40× oil immersion; bone marrow aspirate smear; May-Grünwald-Giemsa stain.
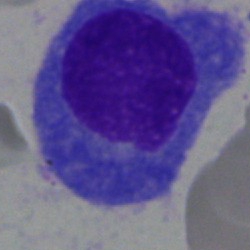 A plasma cell.